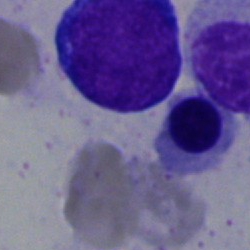Classification: nucleated red cell.